250×250 · bone marrow smear
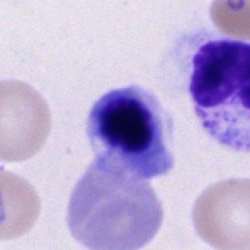

Impression → normoblast.